Bone marrow smear; 250×250; 40× oil immersion.
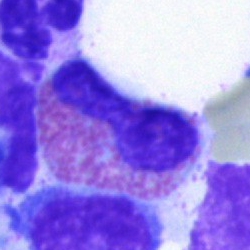 Morphology — eosinophil.